Bone marrow aspirate smear — 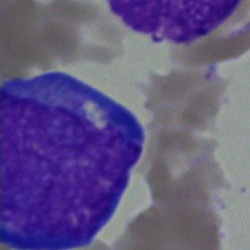
{"cell_type": "blast"}